Peripheral blood smear — 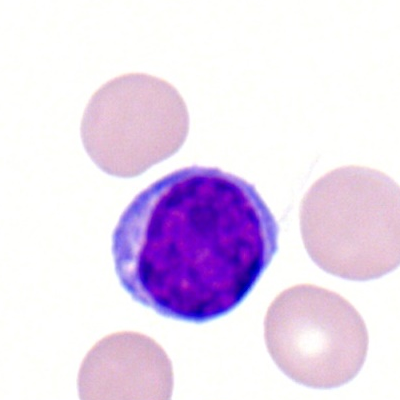 Showing a typical lymphocyte.